Bone marrow smear: 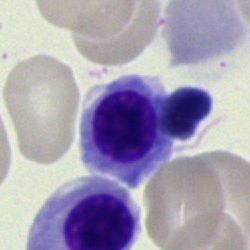Cell — normoblast.